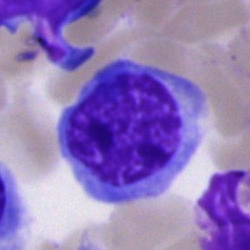Impression → nucleated red cell.